Bone marrow smear.
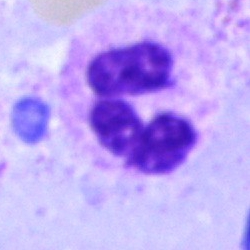The morphological class is segmented neutrophil.